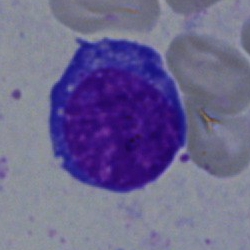 The cell is nucleated red blood cell.